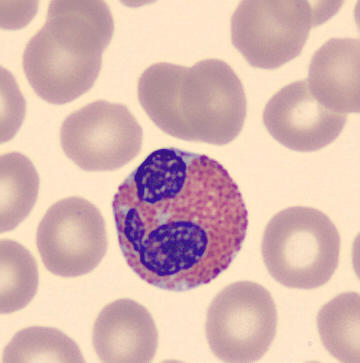 Identified as an eosinophil.

Image: MGG-stained · peripheral blood smear.